Single-cell crop; bone marrow smear; 250 by 250 pixels — 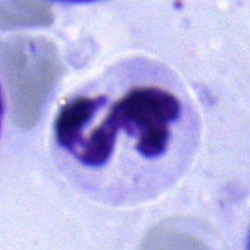
The cell shown is a polymorphonuclear neutrophil.